Bone marrow smear:
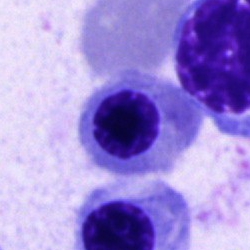

Morphological class = erythroblast.